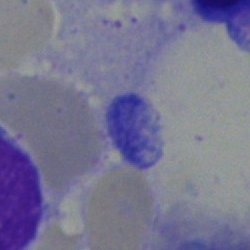Q: What is shown here?
A: It is an artefact.